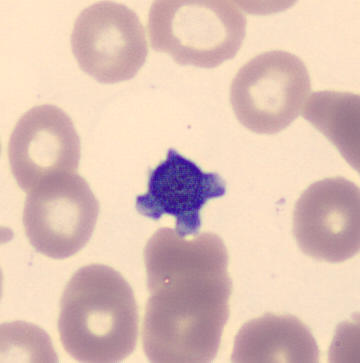 Impression — thrombocyte.
Image: May Grünwald-Giemsa stain · automated cell imaging (CellaVision DM96) · peripheral blood film.